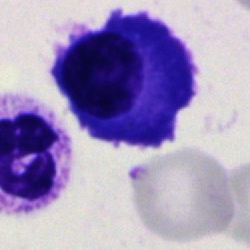 Morphology consistent with a plasma cell.